Bone marrow aspirate smear: 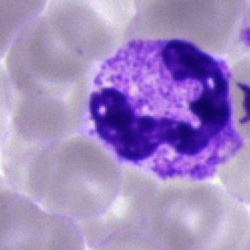 Specimen: bone marrow aspirate smear.
Cell: segmented neutrophil.